Brightfield, 40× oil-immersion objective; bone marrow aspirate smear
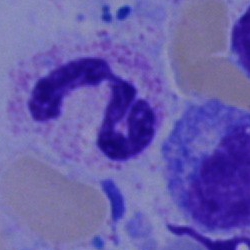 Cell type = polymorphonuclear neutrophil.